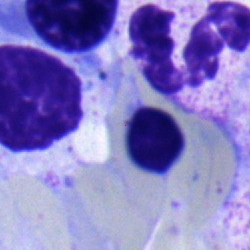

The cell type is nucleated red blood cell.